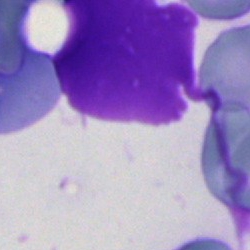 Cell at the center identified as an artefact.